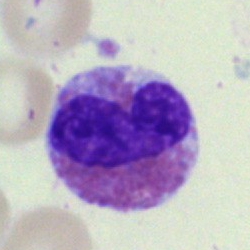

{"cell_type": "eosinophilic granulocyte"}